MGG-stained. Brightfield, 40× oil-immersion objective. Bone marrow smear.
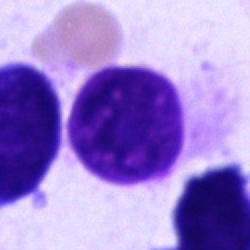 Q: What is shown here?
A: Artefact.